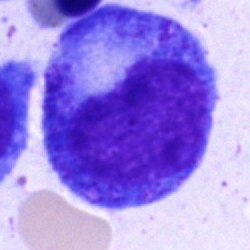
Showing a progranulocyte.